Bone marrow smear — 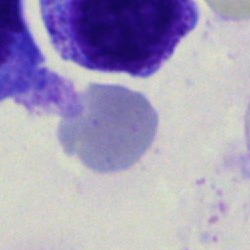 Morphology consistent with an artifact.